Bone marrow smear: 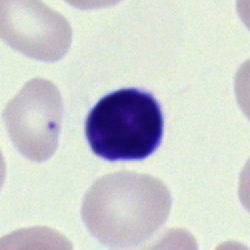

The cell shown is a lymphocyte.